May-Grünwald-Giemsa stain; bone marrow aspirate smear; field centered on one cell
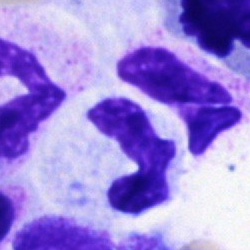

The morphological class is neutrophil (segmented).